Field centered on one cell; bone marrow aspirate smear; MGG-stained:
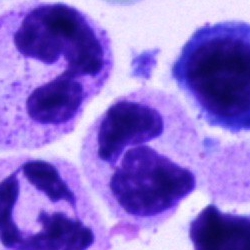

{"cell_type": "polymorphonuclear neutrophil", "lineage": "myeloid"}